Field centered on one cell. Bone marrow aspirate smear
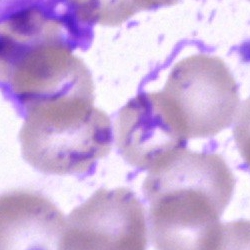

Morphology → artifact.